Bone marrow aspirate smear.
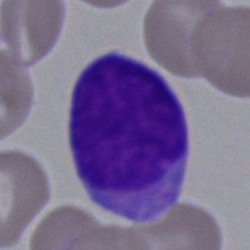
Morphology consistent with a blast.